Bone marrow aspirate smear — 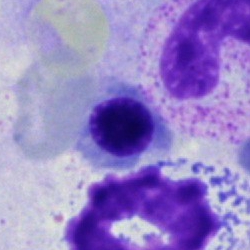
Normoblast.